Brightfield microscopy, 40× oil immersion · bone marrow aspirate smear · May-Grünwald-Giemsa stain:
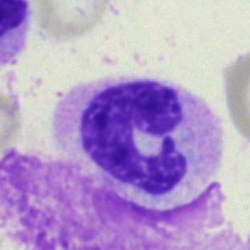Morphological class = neutrophil (segmented).